Bone marrow aspirate smear.
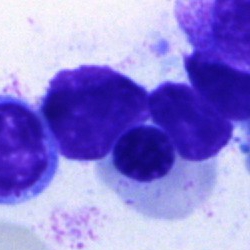
Q: What cell is this?
A: A nucleated red blood cell.